Bone marrow aspirate smear — 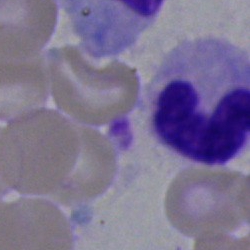
This is a stab cell.